40× oil immersion; field centered on one cell; bone marrow aspirate smear: 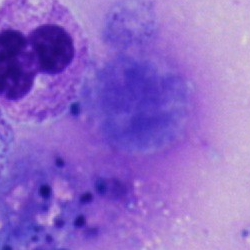Artifact.